Bone marrow aspirate smear. Field centered on one cell.
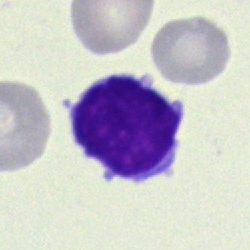

Classification = lymphocyte.